Bone marrow aspirate smear: 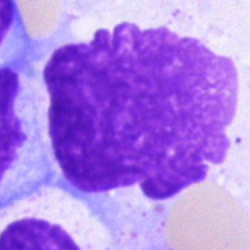{"cell_type": "artefact"}